Bone marrow aspirate smear
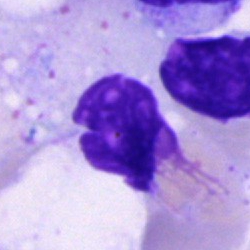 Q: What is shown here?
A: This is an artifact.